Bone marrow smear · 250×250 px.
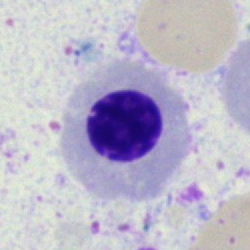 Cell at the center identified as a normoblast.